Bone marrow aspirate smear.
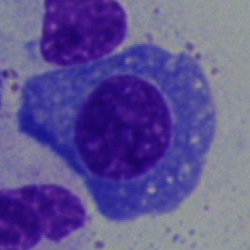
Cell at the center identified as a plasmacyte.